Bone marrow smear.
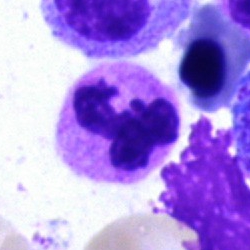 Q: What cell is this?
A: It is a polymorphonuclear neutrophil.